Bone marrow smear; cell of interest centered in the field
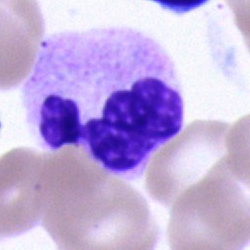 Specimen: bone marrow aspirate smear.
Classification: neutrophil (segmented).